Bone marrow smear.
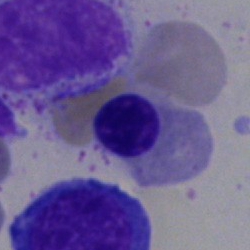

Classification — normoblast.